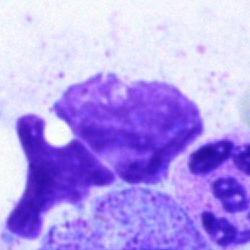 Specimen: bone marrow aspirate smear.
Classification: artifact.